Bone marrow smear: 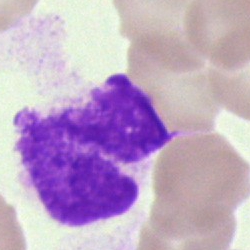 Q: What is shown here?
A: It is an artefact.